Image size 250×250 · MGG-stained · bone marrow aspirate smear
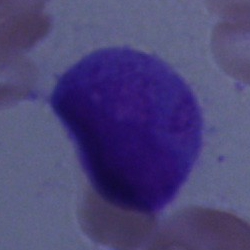 Q: What is shown here?
A: An artefact.